Single-cell crop · bone marrow smear:
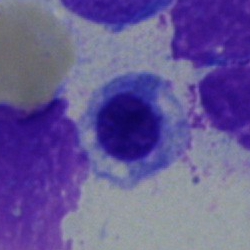Q: What type of cell is this?
A: Nucleated red cell.